40× objective, oil immersion. Cropped around one cell. Bone marrow aspirate smear: 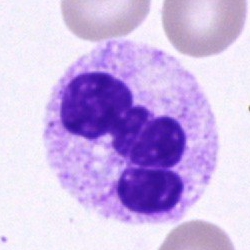 Specimen: bone marrow aspirate smear.
Cell type: neutrophil (segmented).